May-Grünwald-Giemsa/Pappenheim stain · bone marrow smear.
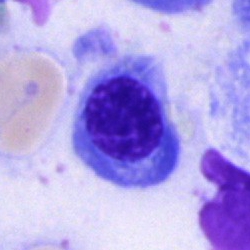Morphology consistent with an erythroblast.